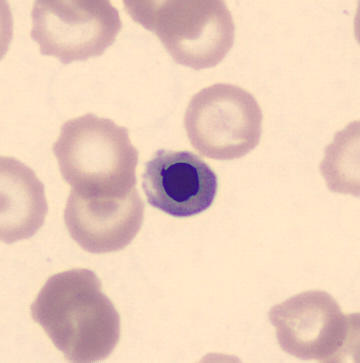

Specimen: peripheral blood film.
Cell: erythroblast.
Lineage: erythroid. Field centered on one cell.